Bone marrow smear — 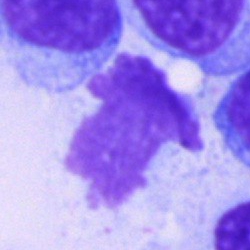Morphology consistent with an artefact.